Bone marrow smear
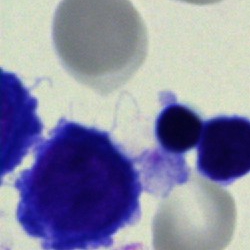

Morphology — artifact.